Bone marrow aspirate smear — 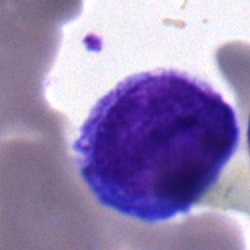
Cell — blast cell.